Image size 250×250. Bone marrow smear:
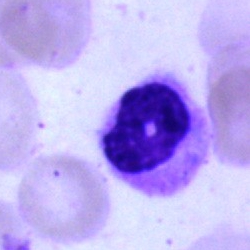 The cell shown is a polymorphonuclear neutrophil.